Bone marrow aspirate smear.
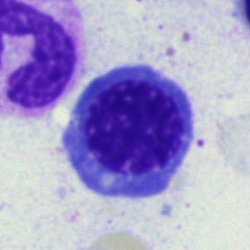

Morphological class: normoblast.